Cropped around one cell. Bone marrow smear. Pappenheim-stained:
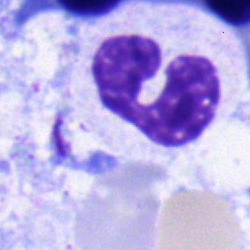

Cell at the center identified as a polymorphonuclear neutrophil.